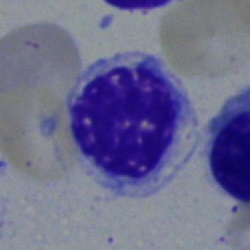

The cell type is nucleated red cell.